Bone marrow smear.
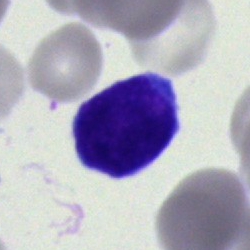Cell = blast.